Bone marrow smear · MGG-stained · image size 250×250
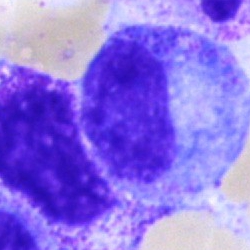Classification = progranulocyte.